Bone marrow aspirate smear
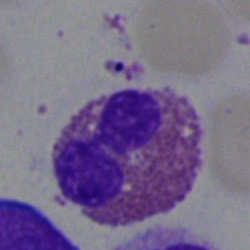 The cell type is eosinophilic granulocyte.